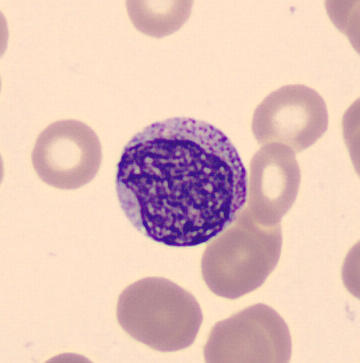From a peripheral blood smear: a myelocyte.